Image size 250×250 · bone marrow aspirate smear · MGG-stained: 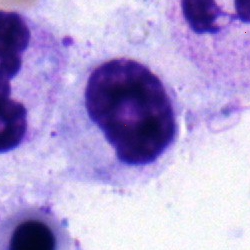
{"cell_type": "lymphocyte", "lineage": "lymphoid"}